Single-cell crop; bone marrow aspirate smear.
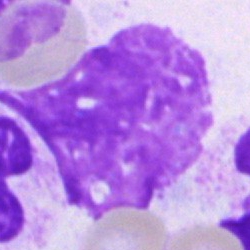 Showing an artifact.